Peripheral blood smear; Romanowsky-type stain
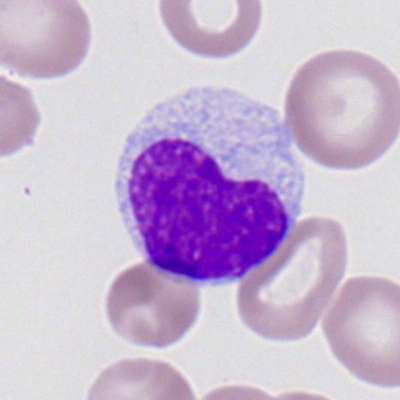{"cell_type": "lymphocyte"}